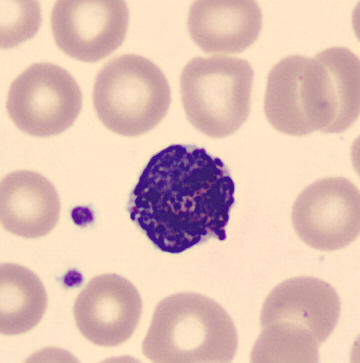

Peripheral blood smear.

Morphology — basophil.